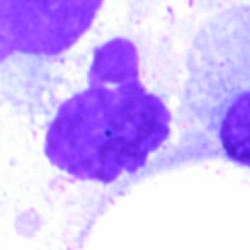 Cell at the center identified as an artifact.